Bone marrow smear — 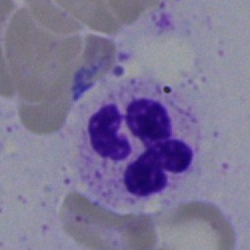 The morphological class is segmented neutrophil.